Brightfield, 40× oil-immersion objective · bone marrow smear · Pappenheim-stained.
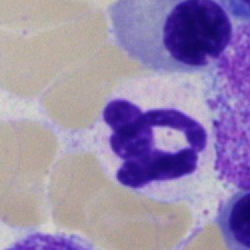
Specimen: bone marrow smear.
Cell type: neutrophil (segmented).